May-Grünwald-Giemsa stain. Bone marrow smear: 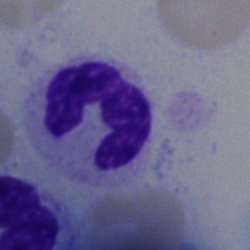 A neutrophil (segmented).